May-Grünwald-Giemsa stain · bone marrow smear · image size 250×250:
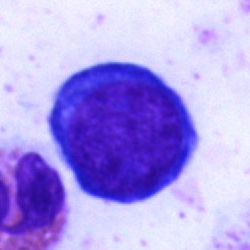 A nucleated red cell.